Bone marrow smear: 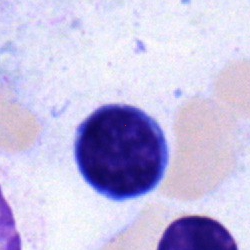
This is a lymphocyte.